Cell of interest centered in the field; bone marrow aspirate smear; 250×250 — 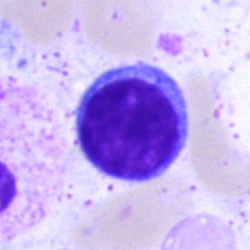 Impression → lymphocyte.